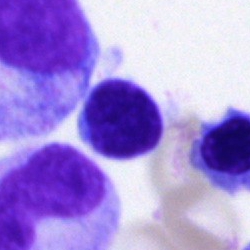Morphology — lymphocyte.